Bone marrow aspirate smear; 250×250 px
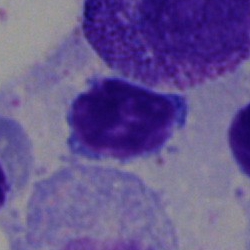
Cell = lymphocyte.